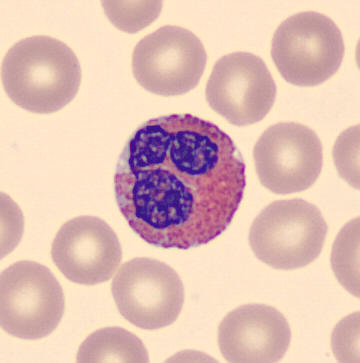The cell is eosinophilic granulocyte.